Bone marrow aspirate smear: 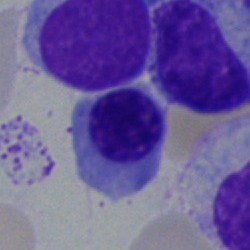Cell type: nucleated red blood cell.